Bone marrow aspirate smear: 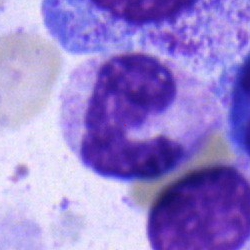Showing a neutrophil (band).